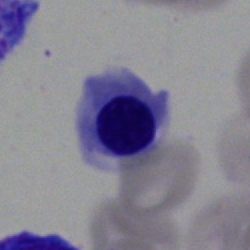
Nucleated red cell.